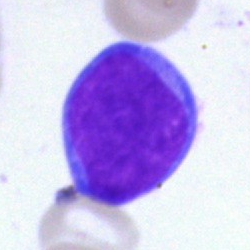Morphological class: blast.